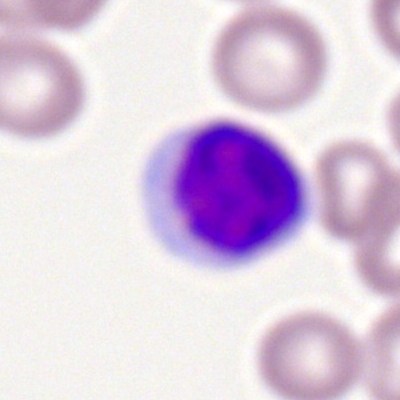 Q: What type of cell is this?
A: It is a lymphocyte.